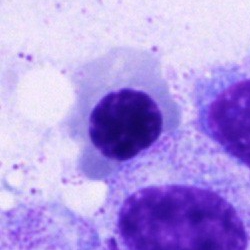 Specimen: bone marrow aspirate smear.
Cell type: erythroblast.
Lineage: erythroid.